Bone marrow smear · field centered on one cell — 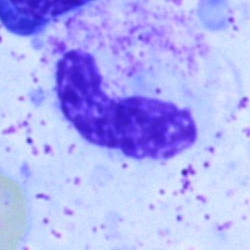This is a neutrophil (band).